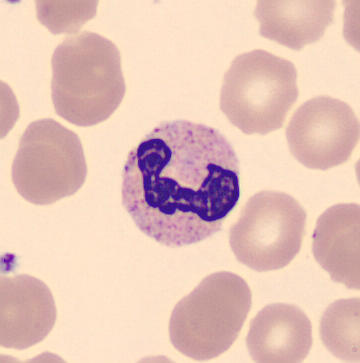A neutrophil (segmented).

Image: Peripheral blood smear.